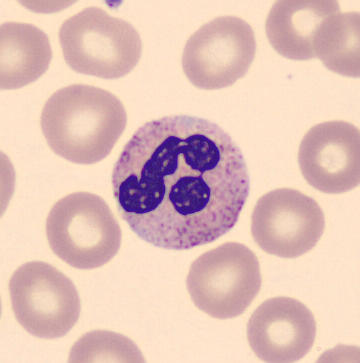Cell — segmented neutrophil.